Bone marrow aspirate smear.
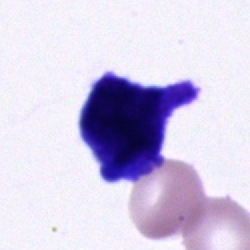Specimen: bone marrow smear.
Cell type: unidentifiable cell.